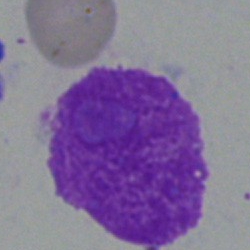

Q: What is shown here?
A: It is an artifact.